Bone marrow aspirate smear; 250×250; brightfield, 40× oil-immersion objective:
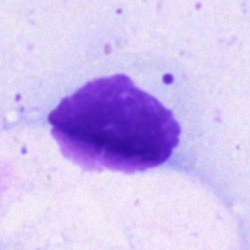Artifact.